Bone marrow aspirate smear · May-Grünwald-Giemsa/Pappenheim stain.
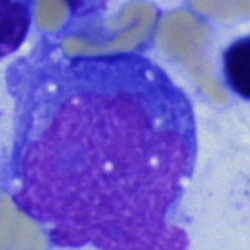

Impression — blast.